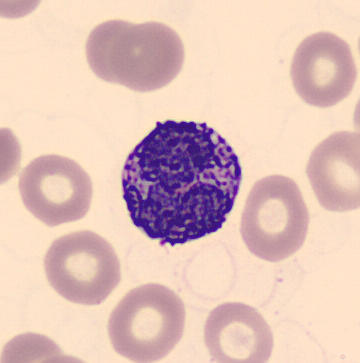

Cell — basophilic granulocyte.
Peripheral blood smear.